Peripheral blood film.
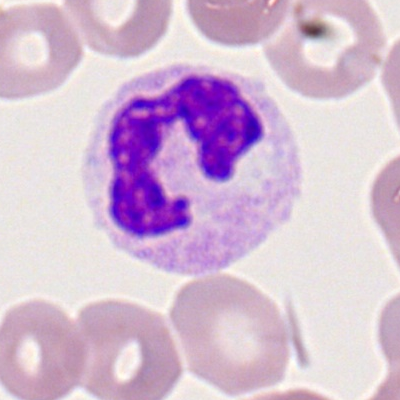

Q: What is the morphological classification of this cell?
A: A segmented neutrophil.